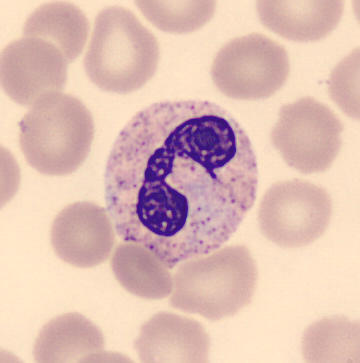 Cell type = segmented neutrophil. Acquisition: Peripheral blood film.